Bone marrow aspirate smear. May-Grünwald-Giemsa/Pappenheim stain. Cropped around one cell.
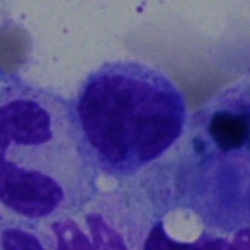 The classification is lymphocyte.